Bone marrow smear: 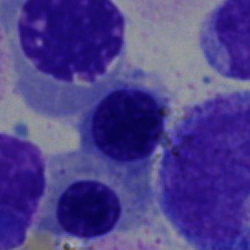 Morphology consistent with a normoblast.